Bone marrow aspirate smear: 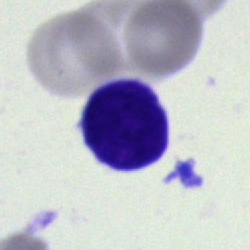Q: What type of cell is this?
A: Blast.